Image size 250×250; bone marrow aspirate smear; Pappenheim-stained:
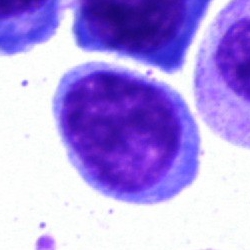 The morphological class is lymphocyte.